Cell of interest centered in the field. Bone marrow smear. 40× oil immersion — 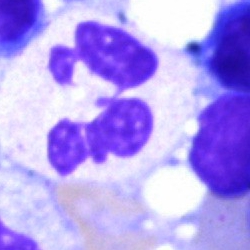
Neutrophil (segmented).